Bone marrow smear:
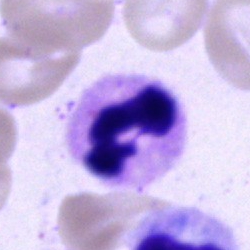 {"cell_type": "polymorphonuclear neutrophil"}